Bone marrow smear
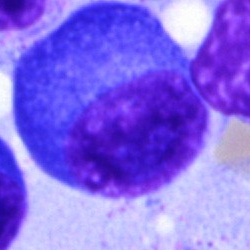 Specimen: bone marrow smear.
Morphological class: plasmacyte.
Lineage: lymphoid.